Bone marrow smear.
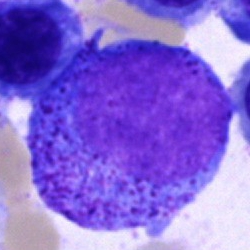The morphological class is progranulocyte.